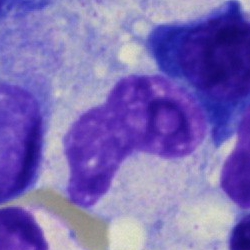 Specimen: bone marrow aspirate smear.
Morphological class: band-form neutrophil.
Lineage: myeloid.